Bone marrow smear:
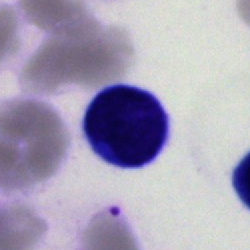Impression → lymphocyte.